Cell of interest centered in the field. Bone marrow smear
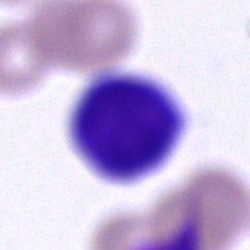
The cell type is unidentifiable cell.